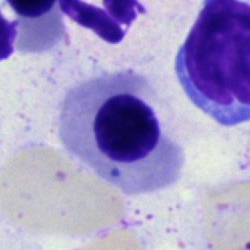 This is a nucleated red blood cell.